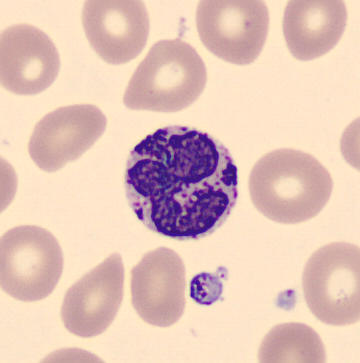

Specimen: peripheral blood smear.
Cell: basophil.